Bone marrow aspirate smear
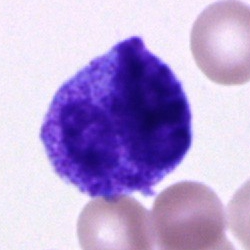 Unidentifiable cell.